Bone marrow aspirate smear
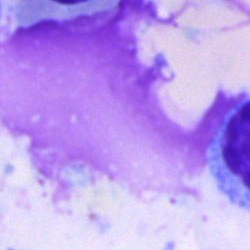 Q: What is shown here?
A: Artefact.